Cell of interest centered in the field; bone marrow aspirate smear — 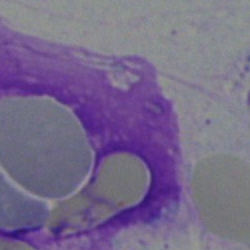

Morphology consistent with an artefact.